Bone marrow smear.
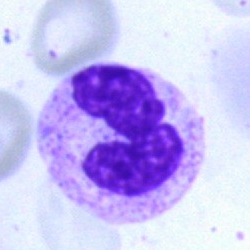Q: What cell is this?
A: Polymorphonuclear neutrophil.